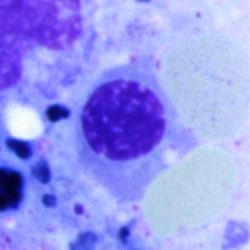
Bone marrow smear showing an erythroblast.